Bone marrow aspirate smear — 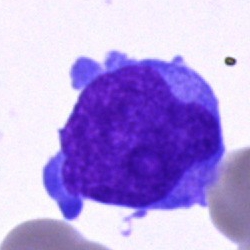 This is a blast cell.